Brightfield, 40× oil-immersion objective. Bone marrow aspirate smear — 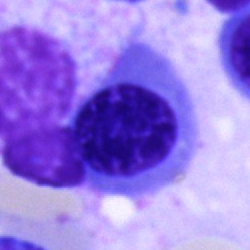 Showing a nucleated red cell.